Bone marrow smear: 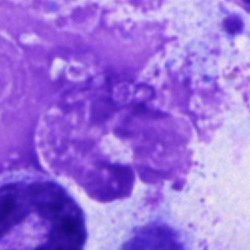Q: What is shown here?
A: Artefact.